Bone marrow smear.
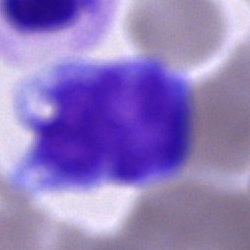 This is an unidentifiable cell.